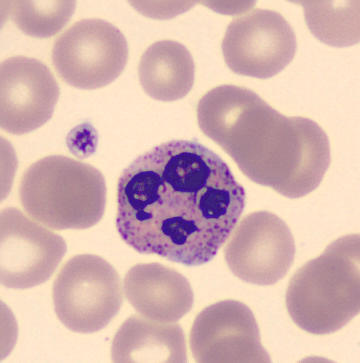

The cell is segmented neutrophil.